Bone marrow aspirate smear
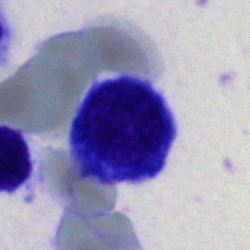This is a lymphocyte.